Bone marrow smear: 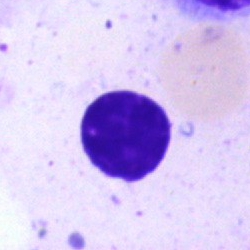Cell type: artefact.